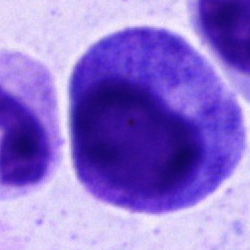Classification: promyelocyte.